Single-cell crop; bone marrow aspirate smear: 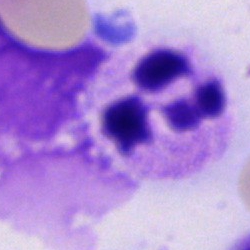Morphological class: neutrophil (segmented).